Bone marrow aspirate smear. Image size 250×250 — 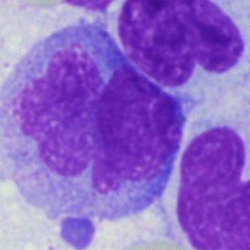Morphological class: monocyte.